Bone marrow aspirate smear:
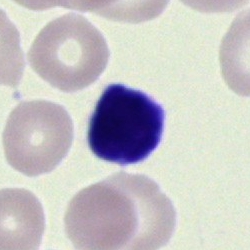 Q: What is the morphological classification of this cell?
A: Lymphocyte.